Bone marrow smear — 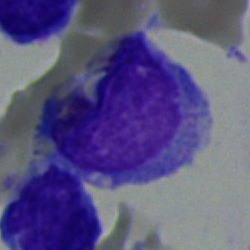 The classification is blast cell.